Bone marrow smear.
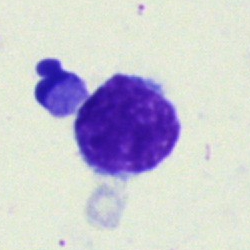
Cell type = lymphocyte.